Bone marrow smear: 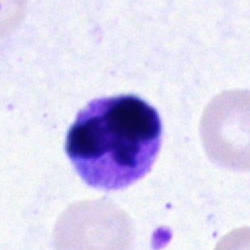 Impression — segmented neutrophil.